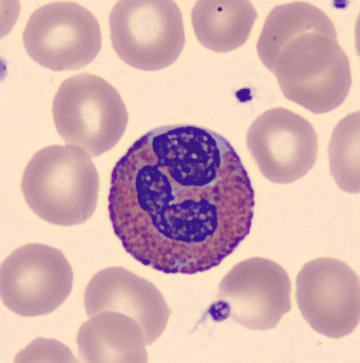Specimen: peripheral blood film.
Classification: eosinophil.
Lineage: myeloid.